Bone marrow aspirate smear. 250 by 250 pixels.
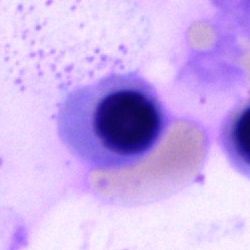Morphology → nucleated red blood cell.